Bone marrow smear. Field centered on one cell.
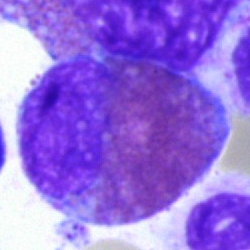This is an eosinophil.